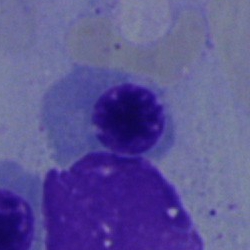

Specimen: bone marrow aspirate smear.
Morphological class: nucleated red blood cell.